Bone marrow smear: 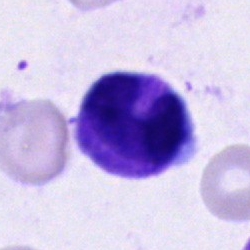
{"cell_type": "stab cell", "lineage": "myeloid"}